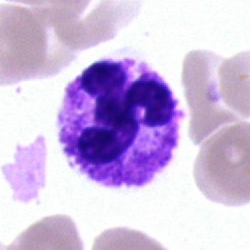
Impression → segmented neutrophil.